Bone marrow aspirate smear · MGG-stained — 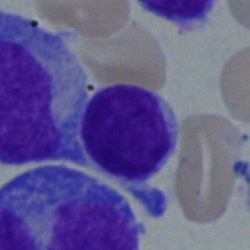Q: What cell is this?
A: Lymphocyte.